Bone marrow smear:
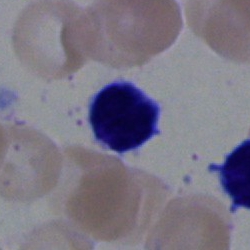
Q: What type of cell is this?
A: It is a lymphocyte.